Bone marrow smear:
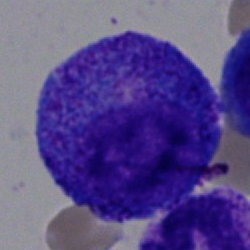 Q: Which cell type is shown here?
A: Promyelocyte.